Peripheral blood smear · Romanowsky-type stain:
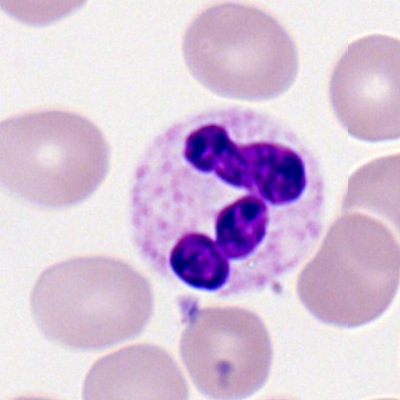

This is a neutrophil (segmented).